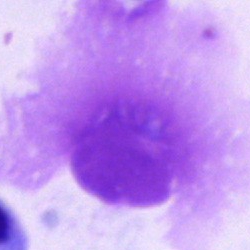 Impression → artefact.